Image size 250×250. Bone marrow aspirate smear:
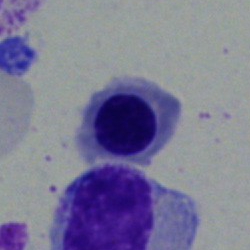
Morphological class = nucleated red cell.